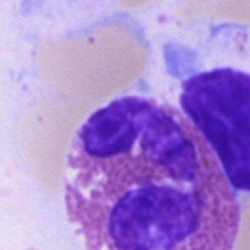
Q: Identify the cell.
A: It is an eosinophilic granulocyte.